400×400 px. Peripheral blood film. 100× oil immersion, 14.14 px/µm — 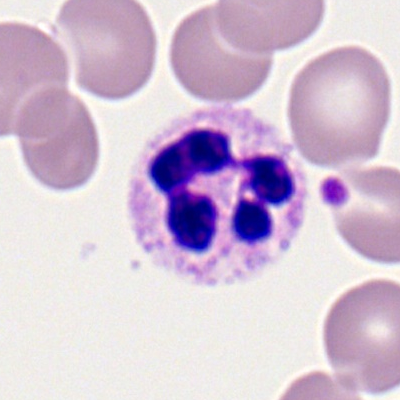

Cell at the center identified as a segmented neutrophil.